Bone marrow smear · 40× objective, oil immersion: 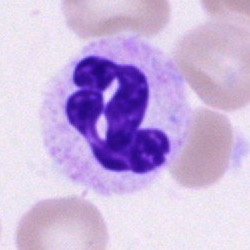
The cell type is segmented neutrophil.